Bone marrow smear.
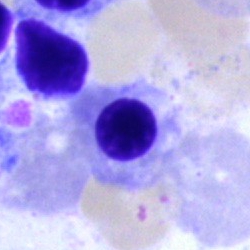

Specimen: bone marrow aspirate smear.
Cell type: erythroblast.